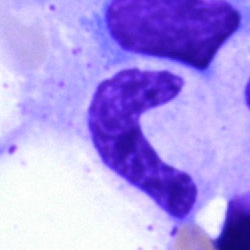 A band-form neutrophil on a bone marrow smear.